Bone marrow aspirate smear:
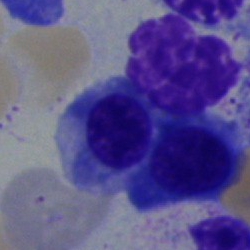

Classification = erythroblast.